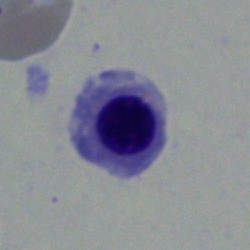
Bone marrow aspirate smear, cell at the center — normoblast.